250×250 px; brightfield, 40× oil-immersion objective; bone marrow aspirate smear
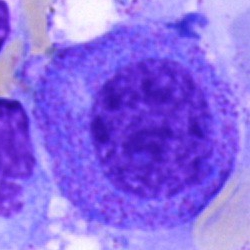
The classification is progranulocyte.